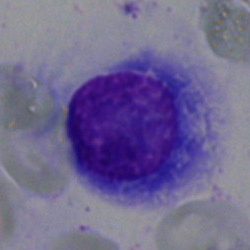
Morphology — artifact.